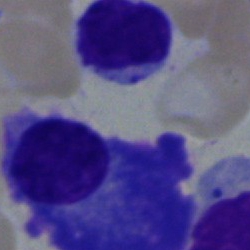The cell type is plasmacyte.